Bone marrow aspirate smear.
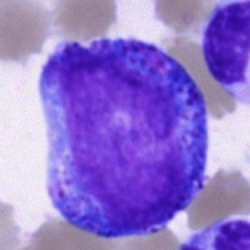

Specimen: bone marrow smear.
Morphological class: progranulocyte.
Lineage: myeloid.